May-Grünwald-Giemsa/Pappenheim stain. Bone marrow aspirate smear.
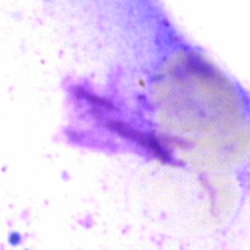Specimen: bone marrow aspirate smear.
Classification: artifact.